Bone marrow smear: 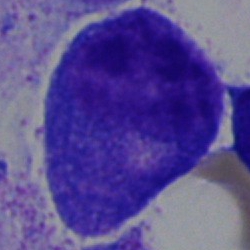
The cell shown is a progranulocyte.